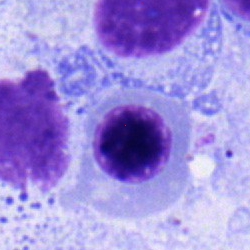Bone marrow aspirate smear, cell at the center — nucleated red cell.